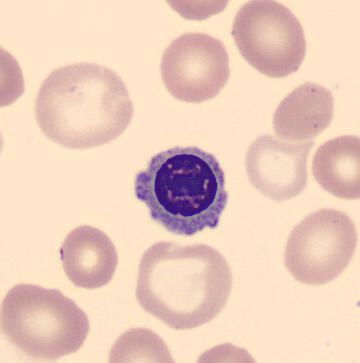

Image: Peripheral blood film.

The morphological class is nucleated red cell.